Bone marrow smear: 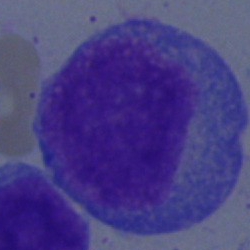
This is a blast.